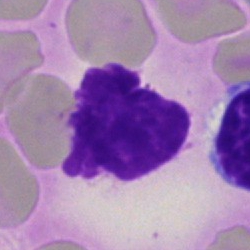

Q: What is shown here?
A: This is an artifact.